Pappenheim-stained. Bone marrow smear:
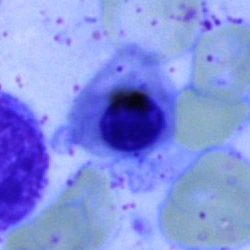

Morphology consistent with a nucleated red blood cell.